Bone marrow smear; image size 250×250 — 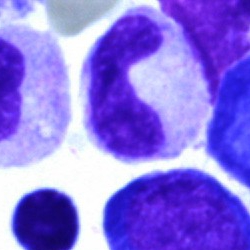 Cell type = band neutrophil.